100× oil immersion, 14.14 px/µm · peripheral blood film · image size 400×400.
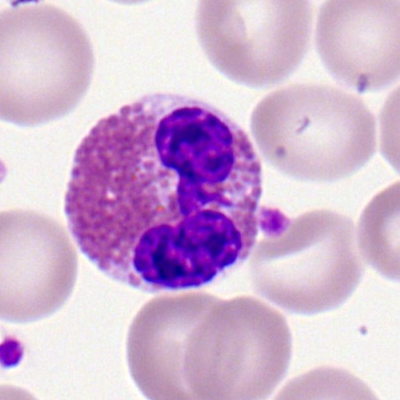
Cell at the center identified as an eosinophilic granulocyte.